Cell of interest centered in the field; bone marrow smear — 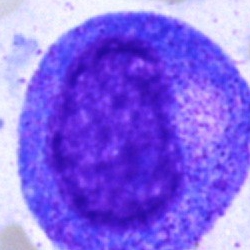Morphological class — promyelocyte.